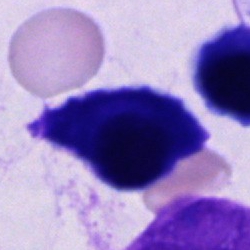 Cell: unidentifiable cell.